Bone marrow smear:
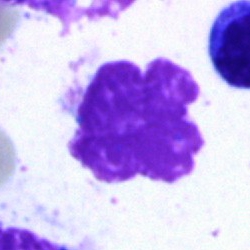
Morphological class: artefact.